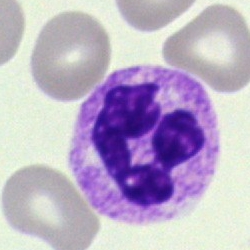Showing a polymorphonuclear neutrophil.